250 by 250 pixels. Bone marrow aspirate smear: 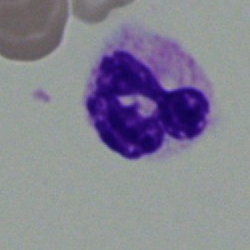
This is a segmented neutrophil.